Bone marrow smear:
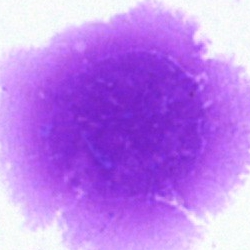

The cell shown is an artifact.